Bone marrow smear: 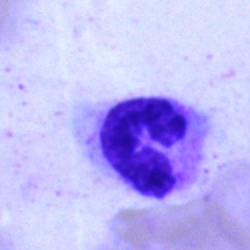
Cell at the center identified as a polymorphonuclear neutrophil.